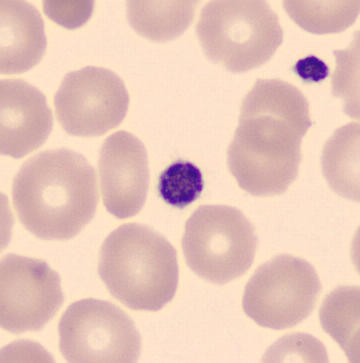

Image: Peripheral blood film.

This is a platelet.